40× objective, oil immersion. Image size 250×250. Bone marrow aspirate smear: 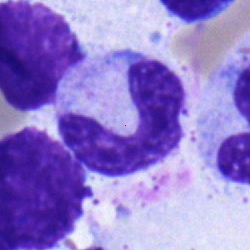 Classification = band neutrophil.